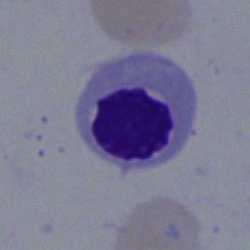

Cell type: nucleated red cell.